Brightfield microscopy, 40× oil immersion; image size 250×250; bone marrow aspirate smear: 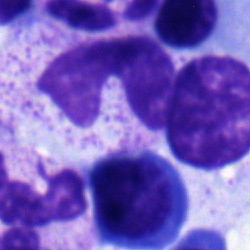
Band neutrophil.